Bone marrow aspirate smear
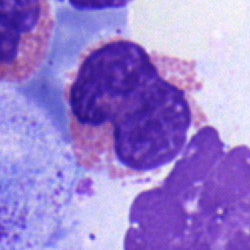Q: What is shown here?
A: An eosinophilic granulocyte.